Bone marrow aspirate smear — 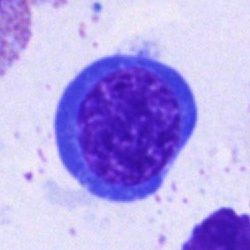 The cell type is nucleated red blood cell.